Bone marrow smear. 250×250
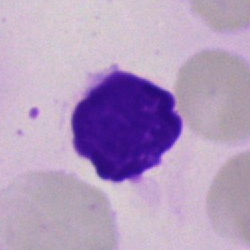 Q: What is shown here?
A: It is an artifact.